Cell of interest centered in the field; bone marrow smear — 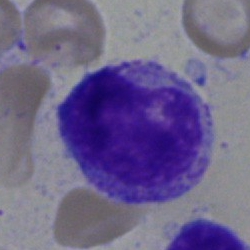 Q: Which cell type is shown here?
A: A myelocyte.